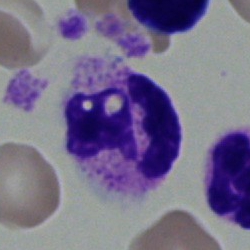Single-cell crop from a bone marrow smear: neutrophil (segmented).